Bone marrow aspirate smear
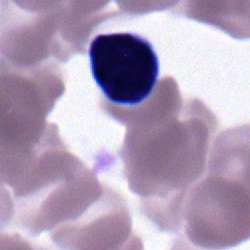The cell shown is a lymphocyte.